Bone marrow aspirate smear:
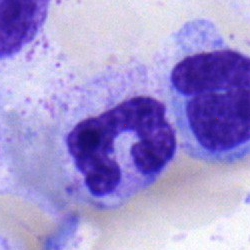

Cell: segmented neutrophil.